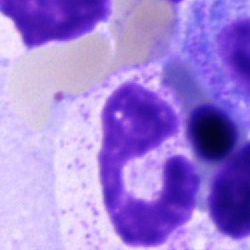 Cell = polymorphonuclear neutrophil.